Bone marrow aspirate smear: 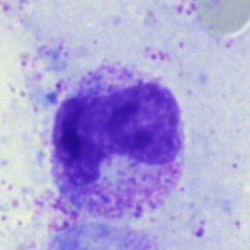
The cell shown is a metamyelocyte.